Bone marrow smear — 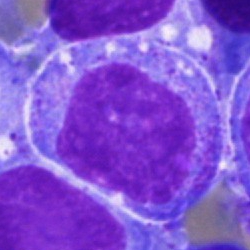 Impression → progranulocyte.